Bone marrow smear. Brightfield, 40× oil-immersion objective. MGG-stained.
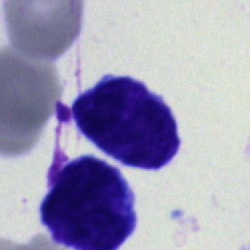This is a blast cell.